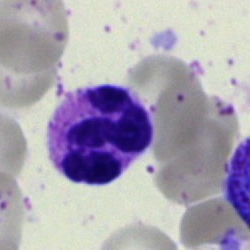

The cell shown is a segmented neutrophil.